Bone marrow aspirate smear. 40× oil immersion.
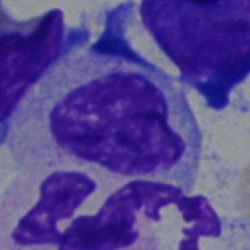The cell is myelocyte.